Bone marrow smear. 250×250 px
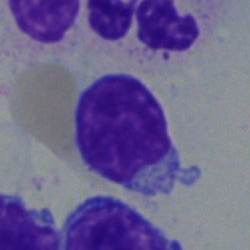 Morphological class — lymphocyte.